100× objective, oil immersion; Romanowsky stain; peripheral blood smear — 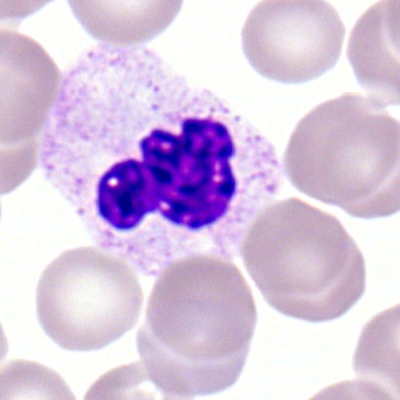Impression → segmented neutrophil.